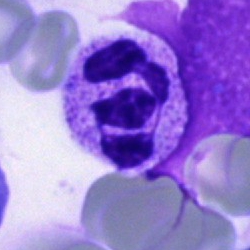
Impression → segmented neutrophil.